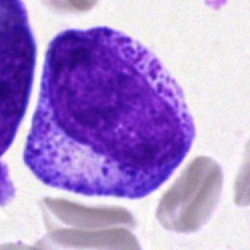

Myelocyte.